Bone marrow aspirate smear. 250×250. Single-cell crop: 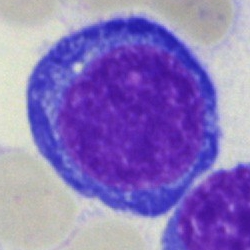Morphology consistent with a proerythroblast.